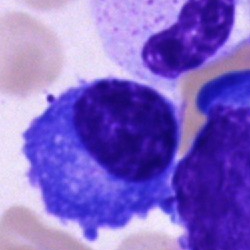 Morphology — plasma cell.